Bone marrow smear:
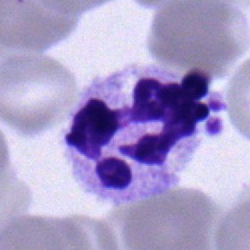
Showing a segmented neutrophil.